Bone marrow smear.
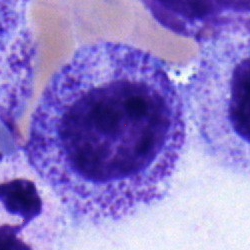 Morphology → myelocyte.